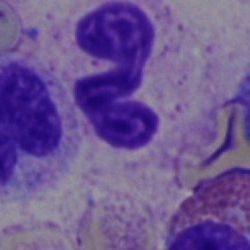

Q: What is the morphological classification of this cell?
A: Band-form neutrophil.